250×250 px · bone marrow smear · brightfield, 40× oil-immersion objective: 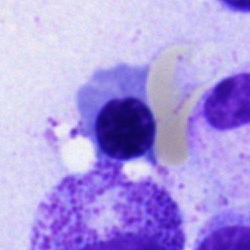Cell: nucleated red blood cell.